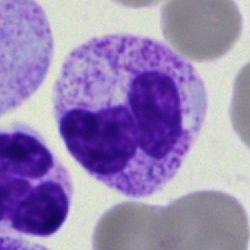 Segmented neutrophil.